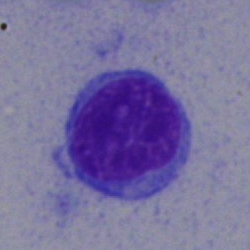
The cell shown is a lymphocyte.